Bone marrow smear
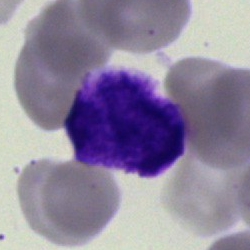
Q: What is shown here?
A: This is an artefact.